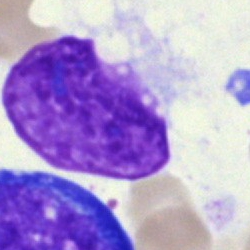
Specimen: bone marrow aspirate smear.
Morphological class: artifact.